Bone marrow aspirate smear:
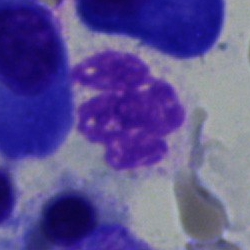
Morphological class = neutrophil (segmented).